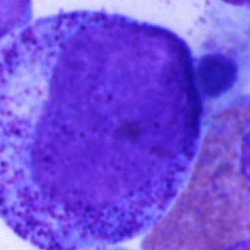 Cell type — progranulocyte.